Bone marrow aspirate smear — 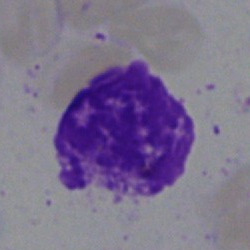

Cell = artifact.